Peripheral blood smear. Field centered on one cell
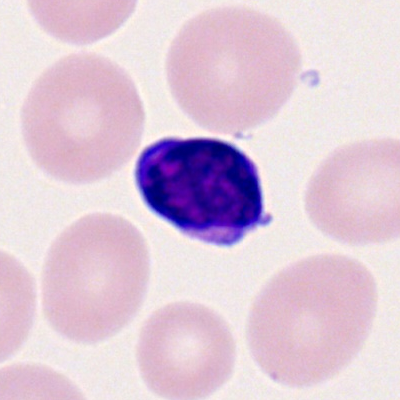

Q: What is shown here?
A: A typical lymphocyte.